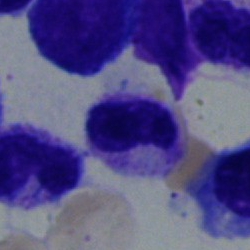 The classification is metamyelocyte.